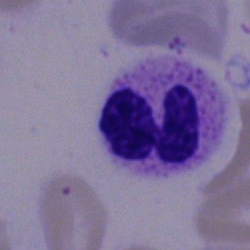

{"cell_type": "segmented neutrophil"}